Bone marrow smear — 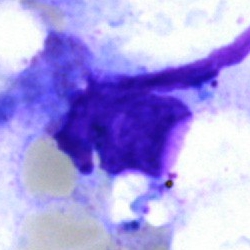
An artefact.